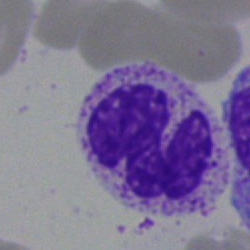
Q: What cell is this?
A: This is a neutrophil (segmented).